Peripheral blood film; single-cell crop; Romanowsky-stained.
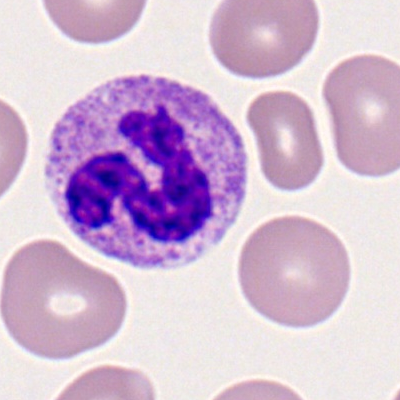Q: What is shown here?
A: Neutrophil (segmented).